40× oil immersion · bone marrow smear.
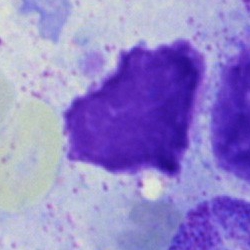
Specimen: bone marrow aspirate smear.
Classification: artefact.